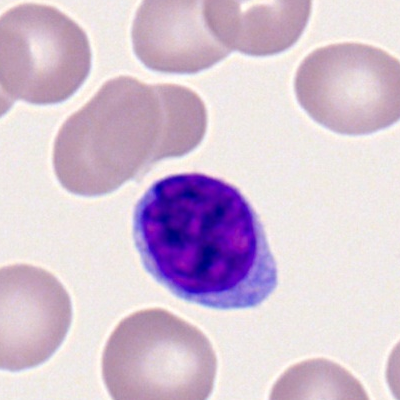

Impression → lymphocyte.